Bone marrow smear; 250 by 250 pixels; brightfield microscopy, 40× oil immersion
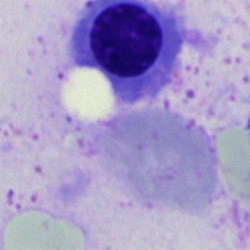

The classification is nucleated red blood cell.